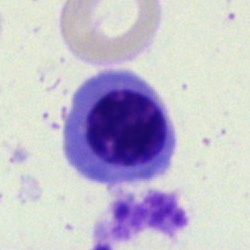

Specimen: bone marrow aspirate smear.
Cell type: normoblast.
Lineage: erythroid.